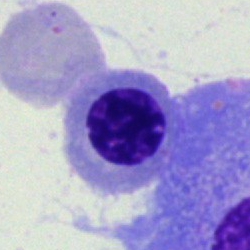

Impression → nucleated red cell.